Peripheral blood film.
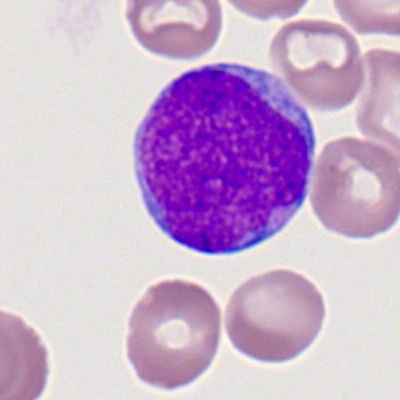

Cell: myeloid blast.